May-Grünwald-Giemsa stain · bone marrow smear: 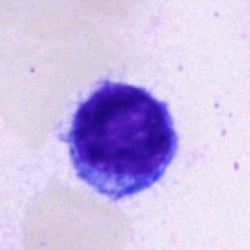
A lymphocyte.